Bone marrow smear · 250×250 px
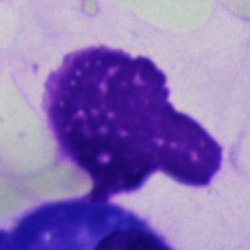The cell shown is an artifact.